Bone marrow smear.
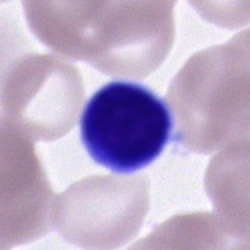

The cell type is lymphocyte.